Romanowsky stain. Single-cell crop. Peripheral blood smear
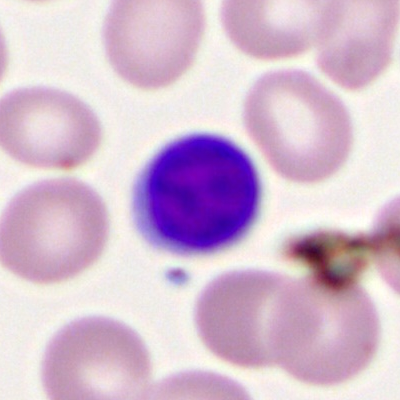
This is a lymphocyte.